Bone marrow smear · single-cell crop:
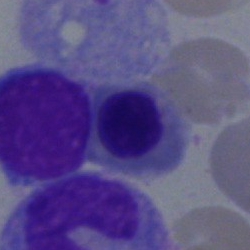 Specimen: bone marrow aspirate smear.
Cell: nucleated red blood cell.
Lineage: erythroid.